Bone marrow aspirate smear: 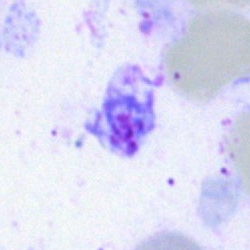Morphological class = artefact.